Cell of interest centered in the field · brightfield microscopy, 40× oil immersion · bone marrow smear: 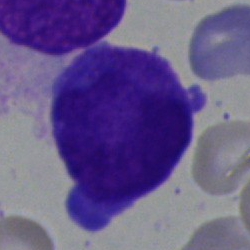

The classification is blast.